Bone marrow aspirate smear.
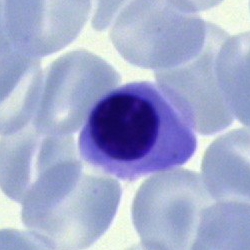
Cell type: nucleated red cell.